Bone marrow aspirate smear; 250×250 px.
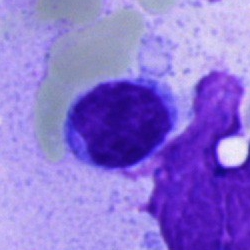

The cell type is lymphocyte.